Bone marrow aspirate smear; 250×250 px:
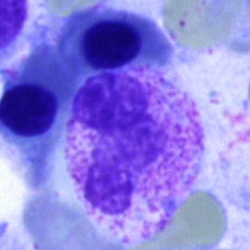 Morphology consistent with a segmented neutrophil.